Peripheral blood film · 400×400 — 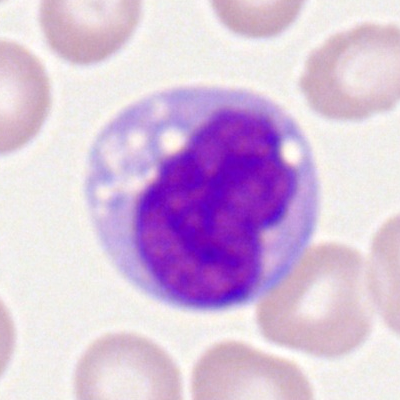Q: Which cell type is shown here?
A: It is a monocyte.